Brightfield, 40× oil-immersion objective · bone marrow aspirate smear · MGG-stained:
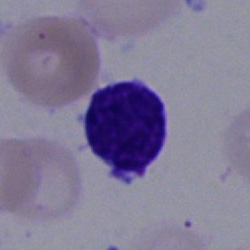
Specimen: bone marrow smear.
Classification: lymphocyte.
Lineage: lymphoid.